Cell of interest centered in the field · bone marrow smear · 250×250:
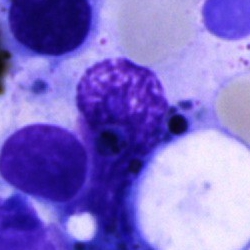

An artefact.